Single-cell crop. Bone marrow smear
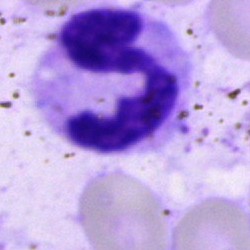 Cell type — segmented neutrophil.